Bone marrow aspirate smear
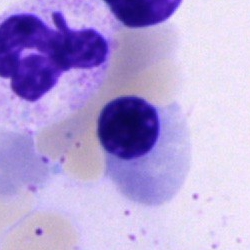

Specimen: bone marrow aspirate smear.
Cell: nucleated red cell.